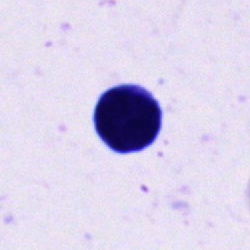

This is an unidentifiable cell.